Bone marrow smear. 250 by 250 pixels: 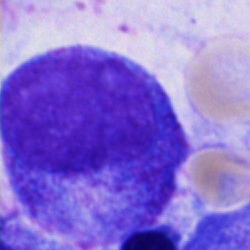Showing a progranulocyte.